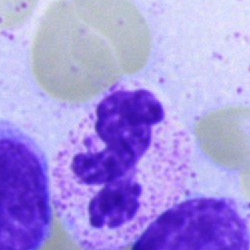 Bone marrow aspirate smear, cell at the center — neutrophil (segmented).